40× oil immersion. Bone marrow smear: 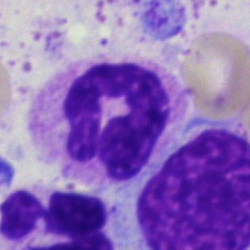

The cell shown is a polymorphonuclear neutrophil.